Bone marrow aspirate smear — 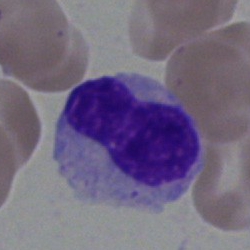 {"cell_type": "metamyelocyte", "lineage": "myeloid"}